Cropped around one cell · bone marrow smear
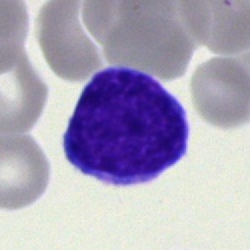
This is a lymphocyte.